Bone marrow smear:
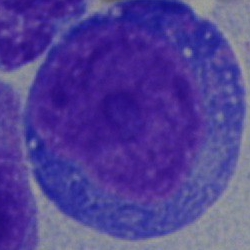 The classification is proerythroblast.